Bone marrow aspirate smear.
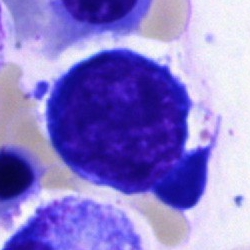Cell type = normoblast.